Peripheral blood smear
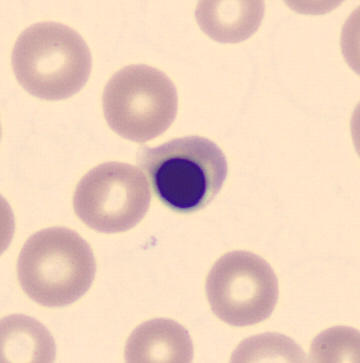Q: What cell is this?
A: It is a normoblast.